Brightfield microscopy, 40× oil immersion. Bone marrow smear: 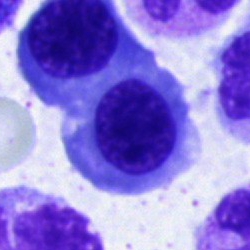Showing a nucleated red blood cell.